Peripheral blood film
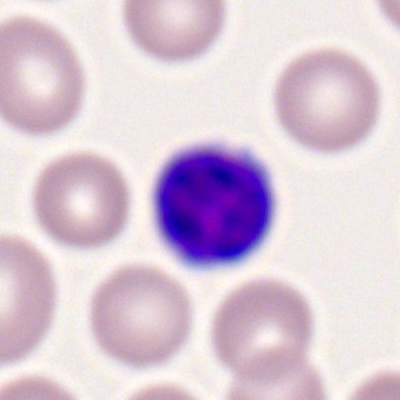

Q: What is the morphological classification of this cell?
A: This is a lymphocyte.